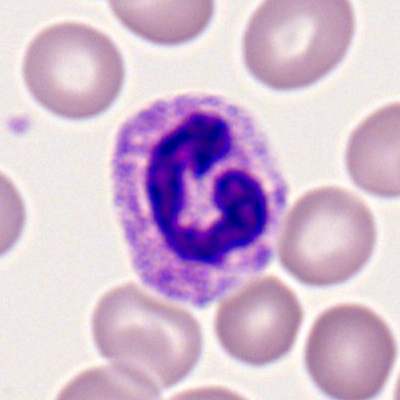 Peripheral blood film, cell at the center — segmented neutrophil.